May-Grünwald-Giemsa/Pappenheim stain · bone marrow aspirate smear — 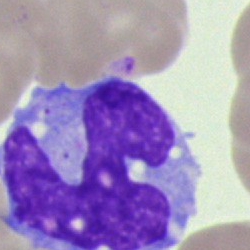The cell type is monocyte.